Bone marrow smear:
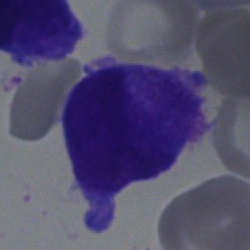 Morphology — blast.